Bone marrow aspirate smear.
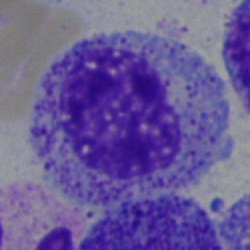Cell = myelocyte.